250 by 250 pixels. Brightfield microscopy, 40× oil immersion. Bone marrow smear — 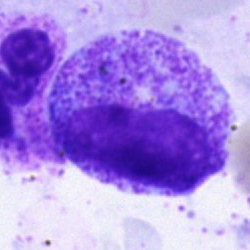Q: Identify the cell.
A: It is a progranulocyte.